Peripheral blood smear. Imaged on a CellaVision DM96 analyser. Field centered on one cell.
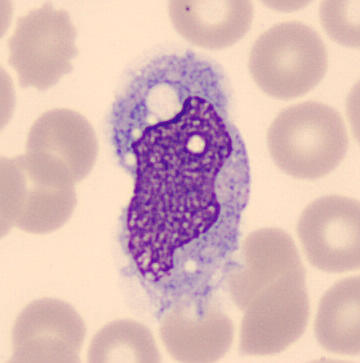
Specimen: peripheral blood film.
Cell type: monocyte.
Lineage: myeloid.